Bone marrow aspirate smear: 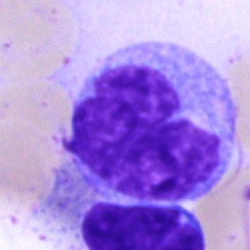

{"cell_type": "monocyte", "lineage": "myeloid"}